Pappenheim-stained; bone marrow smear
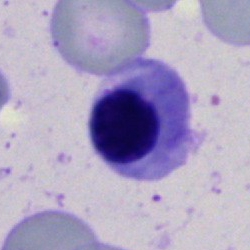

Specimen: bone marrow smear.
Cell: normoblast.